Bone marrow aspirate smear — 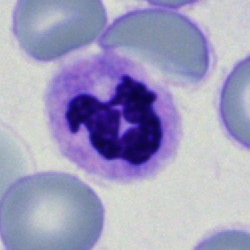 Specimen: bone marrow aspirate smear.
Morphological class: neutrophil (segmented).